Bone marrow smear · single-cell crop · Pappenheim-stained: 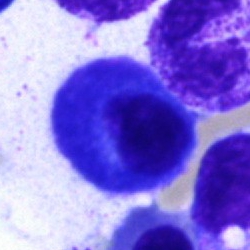
Morphological class — plasmacyte.